Peripheral blood smear; 400×400 px; 100× objective, oil immersion.
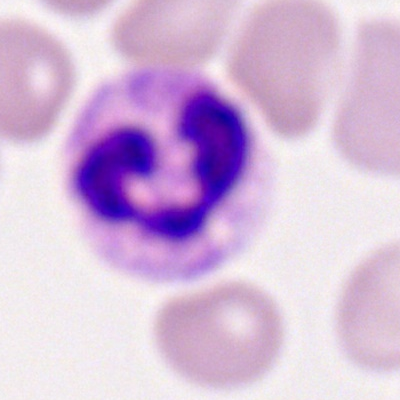
Morphology — neutrophil (segmented).